Bone marrow aspirate smear — 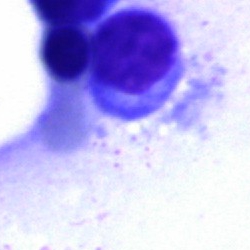 {"cell_type": "lymphocyte"}